Bone marrow aspirate smear
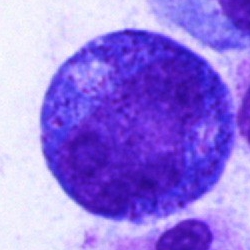

Morphology consistent with a progranulocyte.